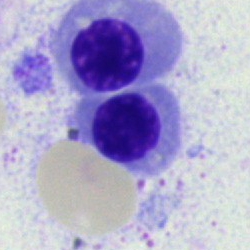 Normoblast.